May-Grünwald-Giemsa stain. 250 by 250 pixels. Bone marrow aspirate smear.
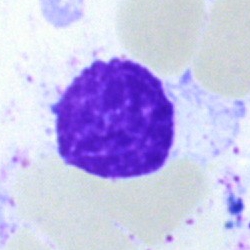
This is an artefact.